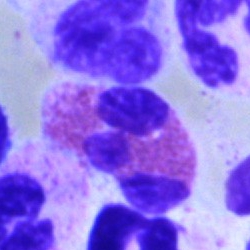 The morphological class is eosinophilic granulocyte.